Pappenheim-stained · bone marrow smear:
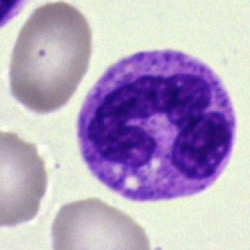

Neutrophil (segmented).